Bone marrow smear · 40× objective, oil immersion: 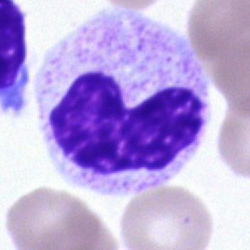

A stab cell.